Bone marrow aspirate smear
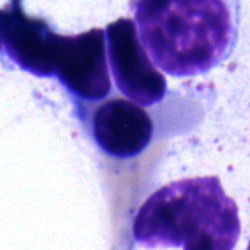 An erythroblast.